Peripheral blood smear: 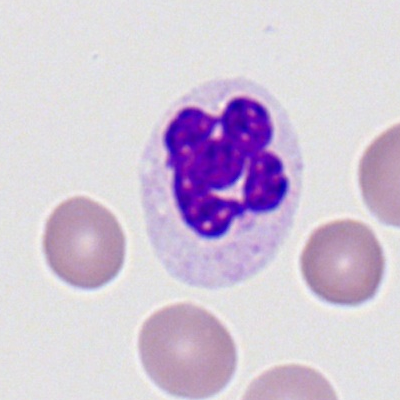
Classification = segmented neutrophil.